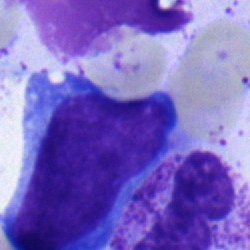Q: Identify the cell.
A: This is a blast.